Bone marrow aspirate smear.
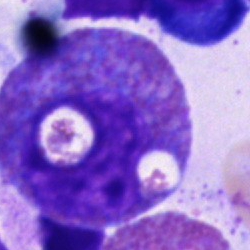
Morphological class: eosinophil.